Peripheral blood film. 400×400. Field centered on one cell — 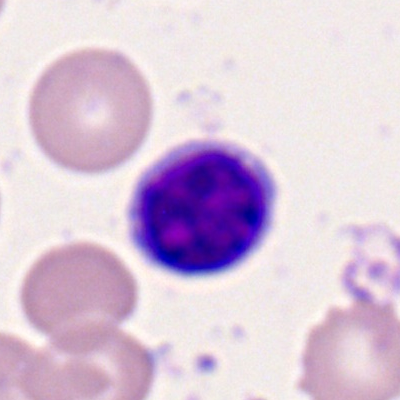Q: What type of cell is this?
A: It is a typical lymphocyte.